Brightfield microscopy, 40× oil immersion. Bone marrow smear. Pappenheim-stained.
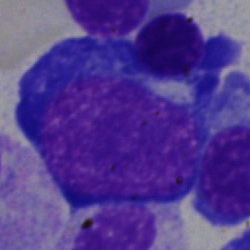
Cell = proerythroblast.